Bone marrow aspirate smear
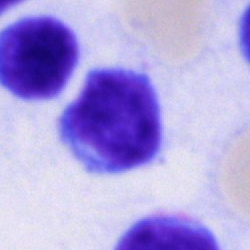Impression → lymphocyte.